Peripheral blood smear. M8 digital microscope (Precipoint), 100× oil immersion: 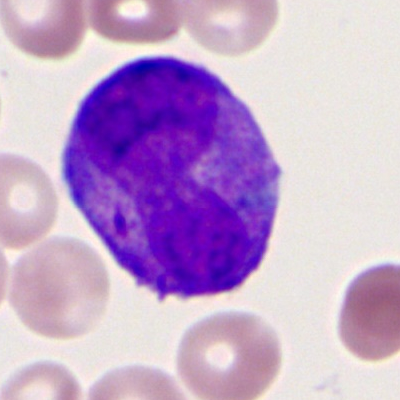
Q: What is the morphological classification of this cell?
A: Bilobed-nucleus promyelocyte.